Bone marrow smear.
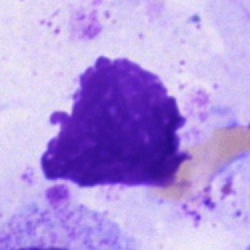 Q: What is shown here?
A: An artifact.